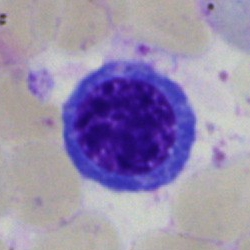Morphology → normoblast.